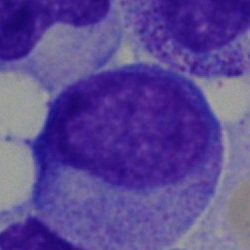 Bone marrow smear showing a blast cell.